Bone marrow smear — 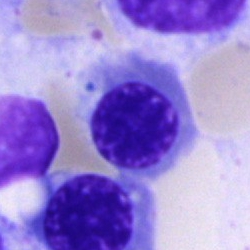 Specimen: bone marrow smear.
Cell: nucleated red blood cell.
Lineage: erythroid.